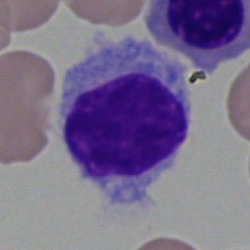

Q: Identify the cell.
A: Lymphocyte.